Bone marrow aspirate smear:
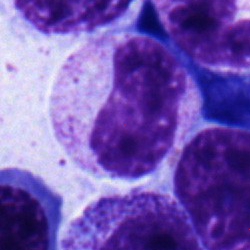

Metamyelocyte.